Bone marrow aspirate smear
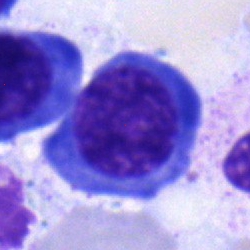 Classification: nucleated red blood cell.